Brightfield microscopy, 40× oil immersion. Bone marrow smear. Image size 250×250: 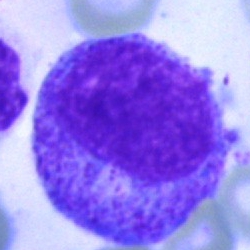 Morphological class = progranulocyte.